Bone marrow smear: 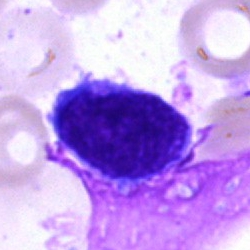 Q: Identify the cell.
A: This is a blast.